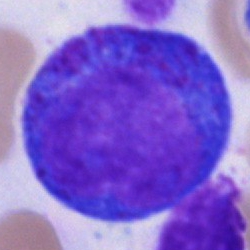 The cell shown is a promyelocyte.